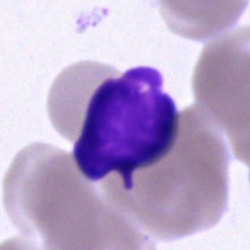 Showing an artifact.